Bone marrow aspirate smear — 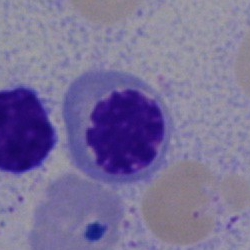

Q: What type of cell is this?
A: It is a normoblast.